Bone marrow smear:
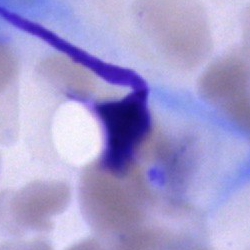
The cell shown is an artefact.